Image size 250×250 · bone marrow aspirate smear: 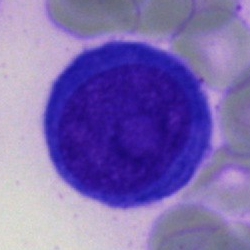

Showing a blast.